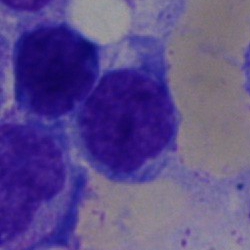Cell type = blast.